Bone marrow smear. Cell of interest centered in the field
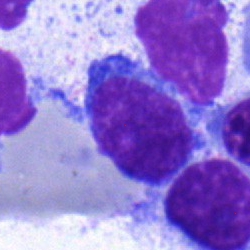
Q: What is shown here?
A: This is a lymphocyte.